Bone marrow smear. May-Grünwald-Giemsa/Pappenheim stain. 250 by 250 pixels.
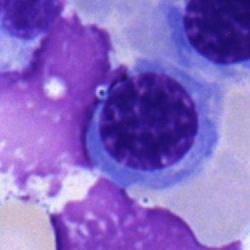Cell type: nucleated red cell.